Bone marrow smear; single-cell crop; May-Grünwald-Giemsa/Pappenheim stain: 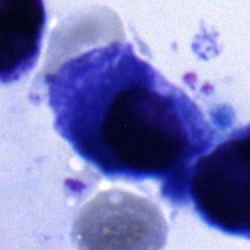{"cell_type": "plasma cell", "lineage": "lymphoid"}